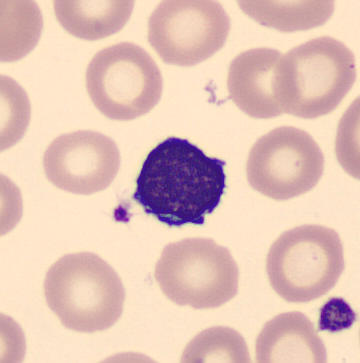

Specimen: peripheral blood smear.
Cell type: lymphocyte.
Lineage: lymphoid.
Acquisition: May Grünwald-Giemsa stain.